Bone marrow aspirate smear.
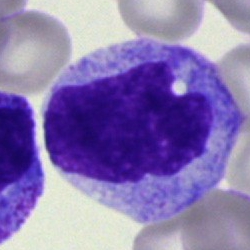 The cell shown is a monocyte.